250×250 px; 40× oil immersion; bone marrow aspirate smear
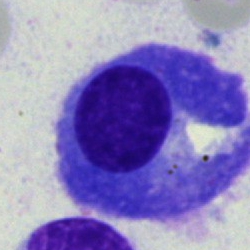
Q: What type of cell is this?
A: A plasma cell.